Peripheral blood smear. 400 by 400 pixels. Romanowsky stain:
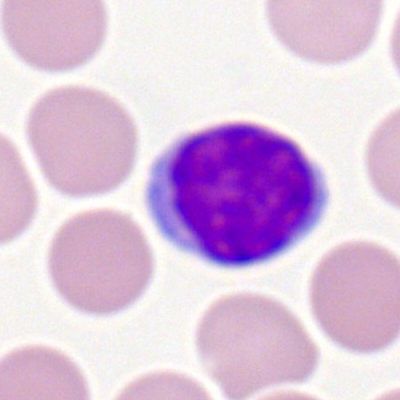

Specimen: peripheral blood smear.
Cell type: typical lymphocyte.
Lineage: lymphoid.